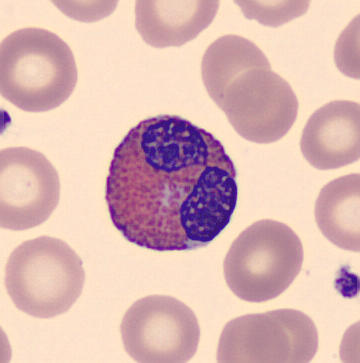

Peripheral blood smear · field centered on one cell.
Morphology — eosinophil.